Single-cell crop; bone marrow smear: 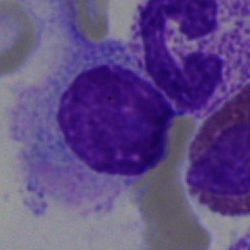Q: What is the morphological classification of this cell?
A: An unidentifiable cell.